Bone marrow aspirate smear
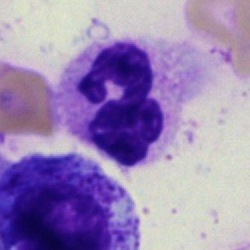 The classification is neutrophil (segmented).